Bone marrow smear; cropped around one cell.
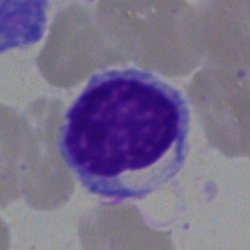

Q: Which cell type is shown here?
A: This is a lymphocyte.